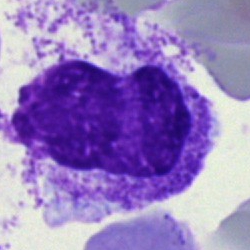

This is an artefact.